Bone marrow aspirate smear — 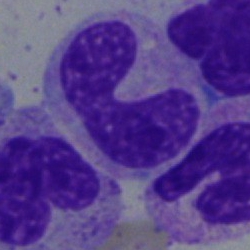 Cell — band neutrophil.